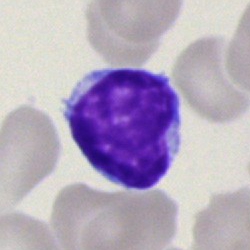

Q: What is the morphological classification of this cell?
A: A lymphocyte.